Bone marrow aspirate smear: 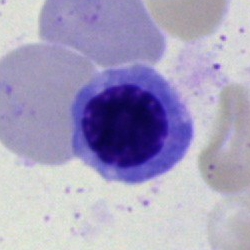Morphological class: normoblast.